M8 digital microscope (Precipoint), 100× oil immersion. Romanowsky-type stain. Peripheral blood smear
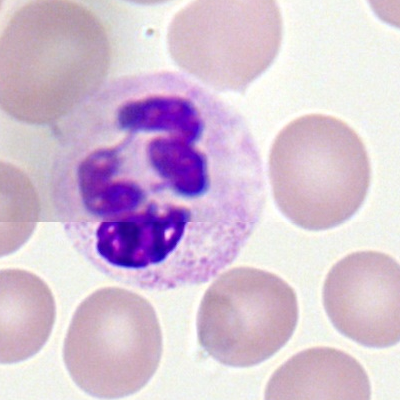
Specimen: peripheral blood film.
Classification: polymorphonuclear neutrophil.
Lineage: myeloid.